MGG-stained. Bone marrow aspirate smear. Brightfield, 40× oil-immersion objective:
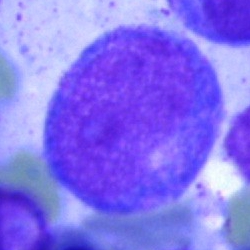Morphology — promyelocyte.